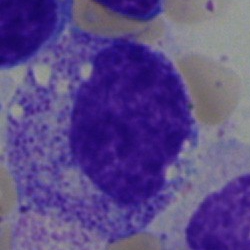 Classification: myelocyte.